Bone marrow aspirate smear.
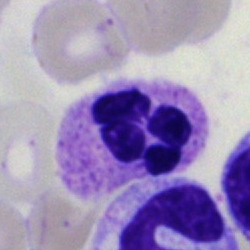
This is a neutrophil (segmented).